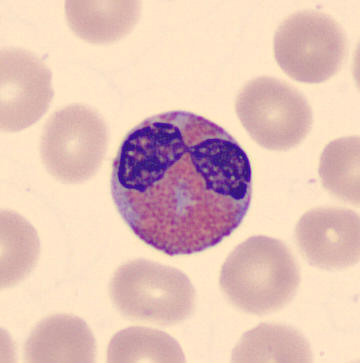Specimen: peripheral blood film.
Morphological class: eosinophil.
Lineage: myeloid.